250×250 px. Cropped around one cell. Bone marrow smear: 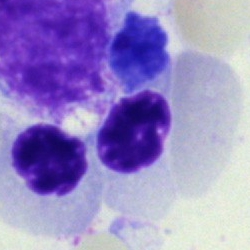 Q: What is shown here?
A: This is a normoblast.